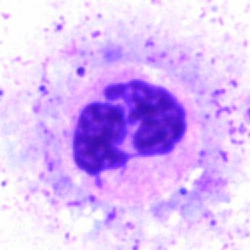

Morphology — neutrophil (segmented).